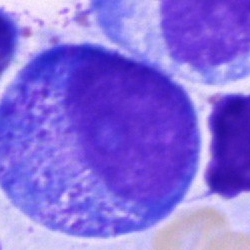The cell shown is a promyelocyte.